Bone marrow smear; 40× oil immersion.
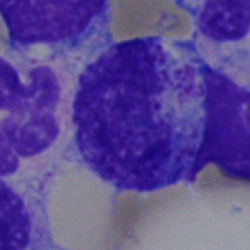Q: What is shown here?
A: Promyelocyte.